Cropped around one cell; bone marrow smear — 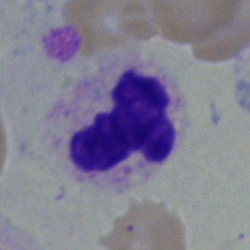Polymorphonuclear neutrophil.